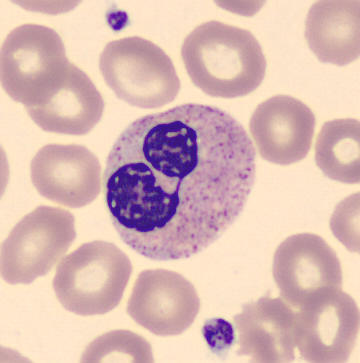 Q: Which cell type is shown here?
A: This is a segmented neutrophil.

Image: Peripheral blood smear.